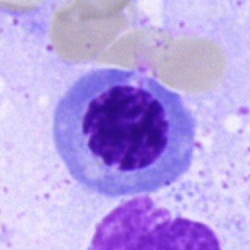

Morphological class = nucleated red blood cell.